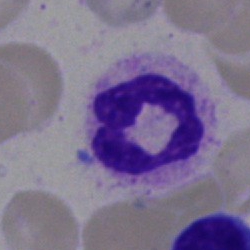
Morphology → polymorphonuclear neutrophil.